Bone marrow aspirate smear:
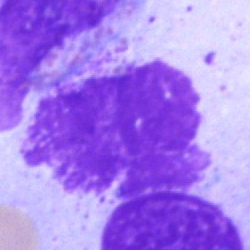The cell type is artifact.